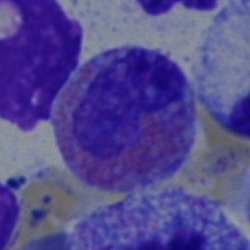
Cell at the center identified as an eosinophilic granulocyte.